Bone marrow smear — 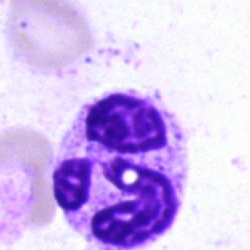 Specimen: bone marrow aspirate smear.
Cell: neutrophil (segmented).
Lineage: myeloid.